Bone marrow aspirate smear; 40× objective, oil immersion — 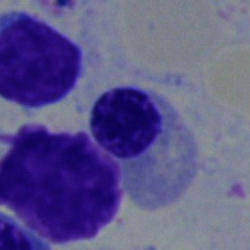
Specimen: bone marrow aspirate smear.
Morphological class: erythroblast.
Lineage: erythroid.